Brightfield microscopy, 40× oil immersion. Bone marrow smear. May-Grünwald-Giemsa stain.
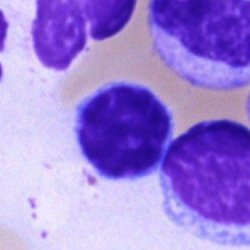

The cell is lymphocyte.